400×400 px. Peripheral blood smear: 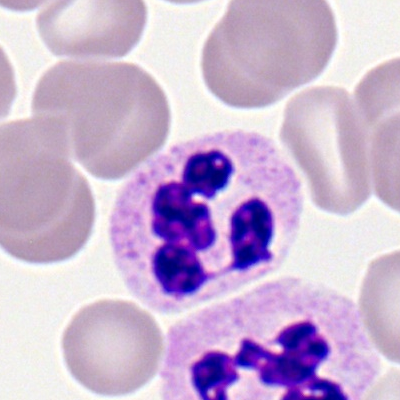
A neutrophil (segmented).